Bone marrow aspirate smear; MGG-stained
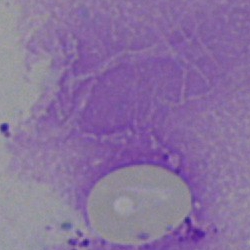
Cell = artifact.